Bone marrow aspirate smear:
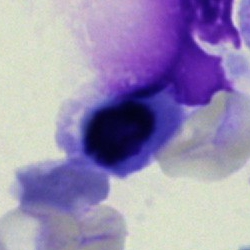 Specimen: bone marrow smear.
Cell type: nucleated red cell.
Lineage: erythroid.